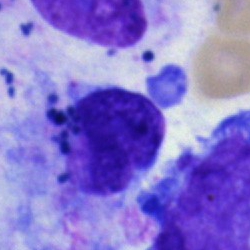
The cell type is artifact.